250 by 250 pixels · bone marrow smear · Pappenheim-stained: 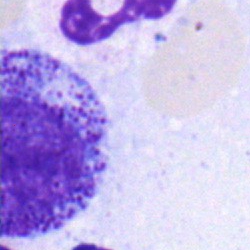 Specimen: bone marrow aspirate smear.
Cell: myelocyte.
Lineage: myeloid.